Bone marrow aspirate smear; May-Grünwald-Giemsa stain — 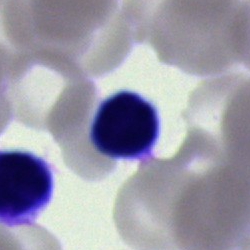
A lymphocyte.